Bone marrow smear — 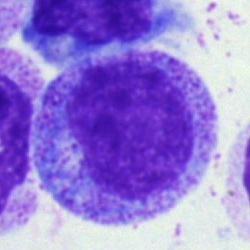
Cell type — progranulocyte.